Peripheral blood smear
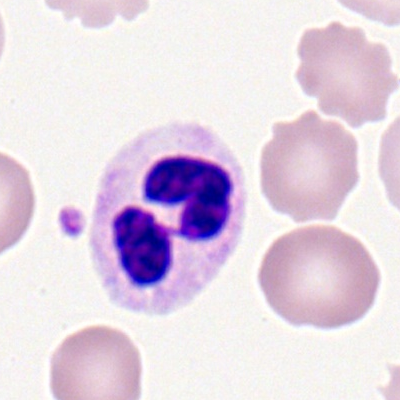

The cell shown is a segmented neutrophil.